250 by 250 pixels · bone marrow smear · single-cell crop
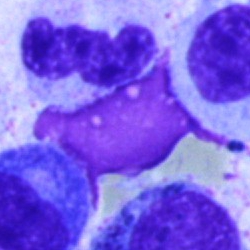 Cell type: artifact.